Bone marrow aspirate smear — 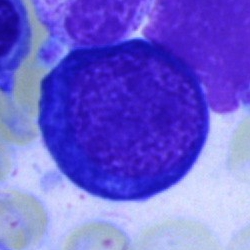 Q: What is the morphological classification of this cell?
A: This is a normoblast.